Bone marrow aspirate smear: 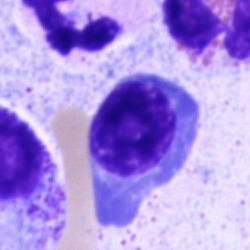
Nucleated red cell.